MGG-stained; 250×250; bone marrow smear: 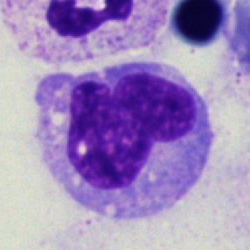 Impression — monocyte.